Bone marrow aspirate smear
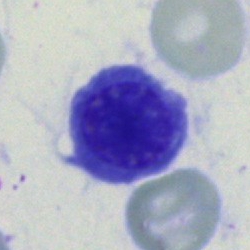Cell — nucleated red cell.